Peripheral blood smear: 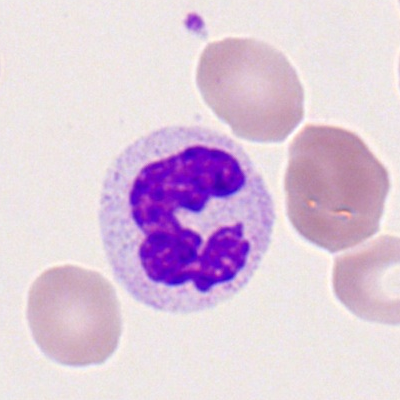

{"cell_type": "segmented neutrophil"}